Field centered on one cell · bone marrow aspirate smear — 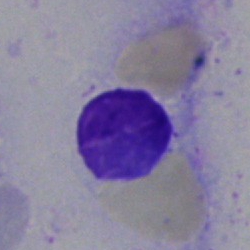
Q: What is shown here?
A: A lymphocyte.